Bone marrow aspirate smear.
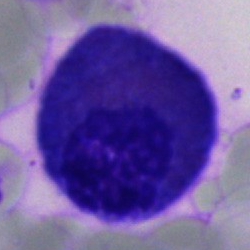 Eosinophilic granulocyte.